Bone marrow smear:
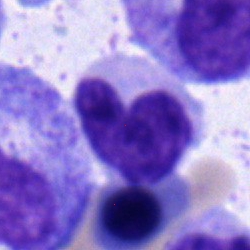
Morphology consistent with a neutrophil (band).